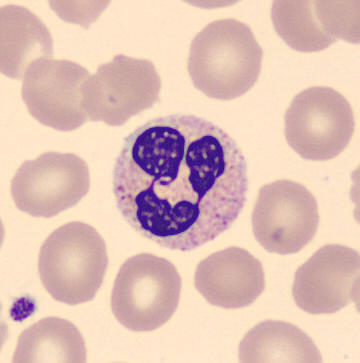
Q: Which cell type is shown here?
A: A polymorphonuclear neutrophil.